Bone marrow smear · brightfield microscopy, 40× oil immersion:
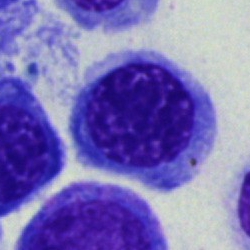Q: What is shown here?
A: It is a nucleated red cell.